Bone marrow aspirate smear. Pappenheim-stained.
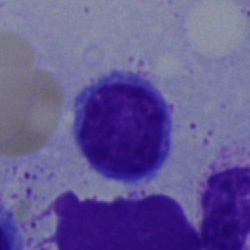Impression — lymphocyte.